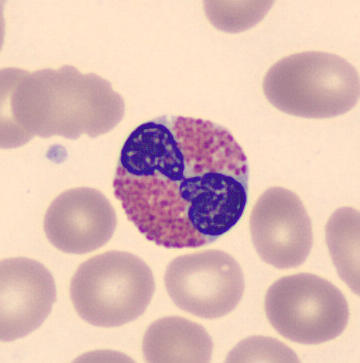 Q: Identify the cell.
A: It is an eosinophilic granulocyte. Peripheral blood smear · cropped around one cell.